Bone marrow smear · cell of interest centered in the field — 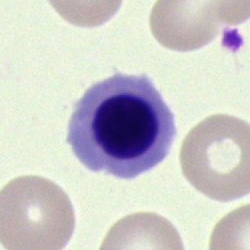
A nucleated red cell.